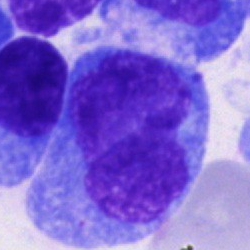
Morphology consistent with a plasma cell.